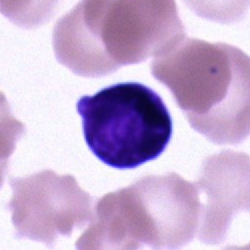 {"cell_type": "unidentifiable cell"}